Bone marrow smear:
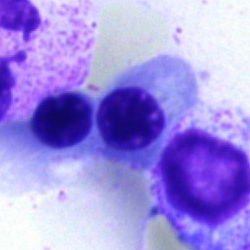
Morphology — normoblast.